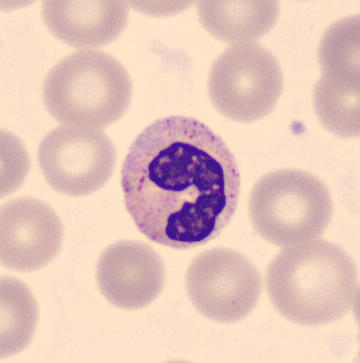
Impression — band neutrophil. Peripheral blood film · CellaVision DM96.